Single-cell crop. 40× objective, oil immersion. Bone marrow aspirate smear
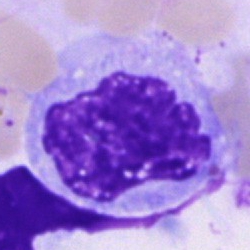
Q: What cell is this?
A: Unidentifiable cell.